Bone marrow smear.
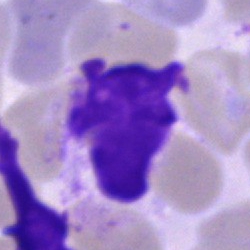 Specimen: bone marrow aspirate smear.
Classification: artifact.